Romanowsky-type stain; peripheral blood film: 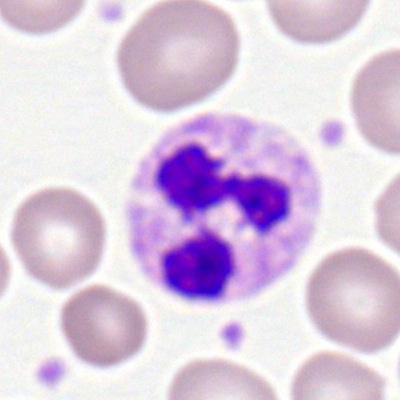The cell is polymorphonuclear neutrophil.